Bone marrow aspirate smear. 250 by 250 pixels. 40× objective, oil immersion
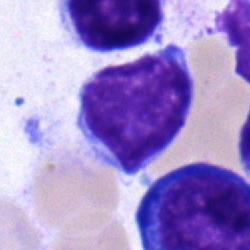

Morphological class = lymphocyte.